Bone marrow smear:
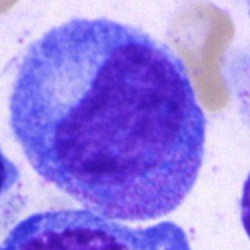

{"cell_type": "progranulocyte"}